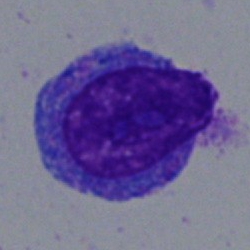Morphology — blast.